Bone marrow smear:
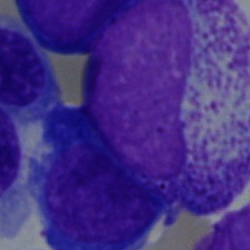
The cell type is myelocyte.